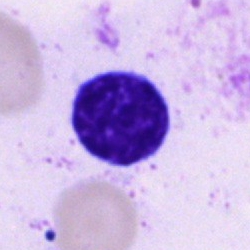

The morphological class is lymphocyte.